Bone marrow smear — 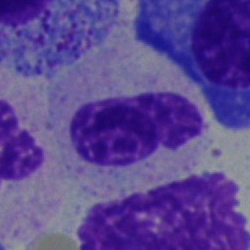

Morphological class — band neutrophil.